Bone marrow aspirate smear; cropped around one cell; 250 by 250 pixels:
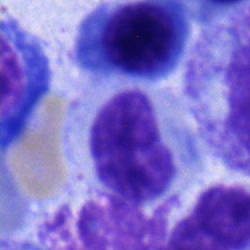 Impression — band neutrophil.